Peripheral blood film · Romanowsky-stained.
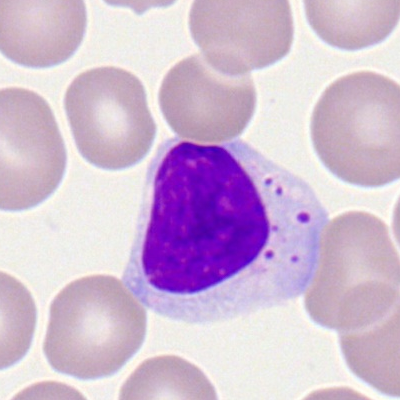

A lymphocyte.